Bone marrow aspirate smear
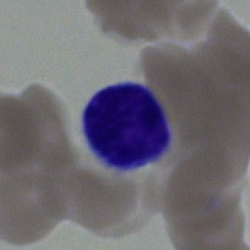

Morphological class — lymphocyte.